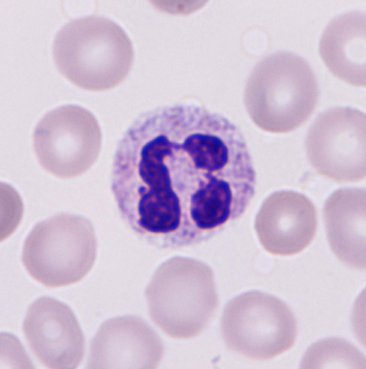 Morphology → neutrophilic granulocyte. CellaVision DM96 · peripheral blood film.